Peripheral blood smear
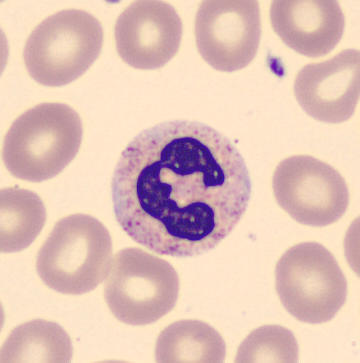
Segmented neutrophil.